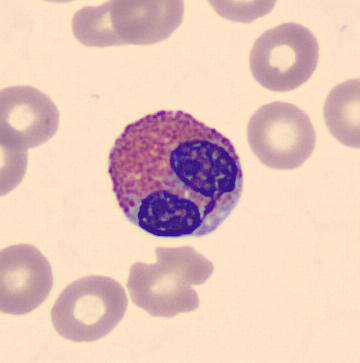

Q: What is shown here?
A: It is an eosinophil. Preparation: Peripheral blood smear.